Bone marrow aspirate smear
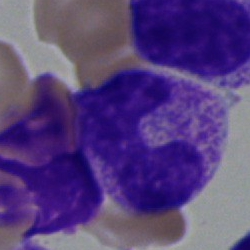{"cell_type": "neutrophil (band)"}